Cropped around one cell. MGG-stained. Bone marrow aspirate smear — 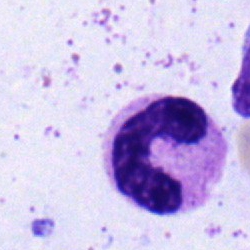 Cell = band-form neutrophil.